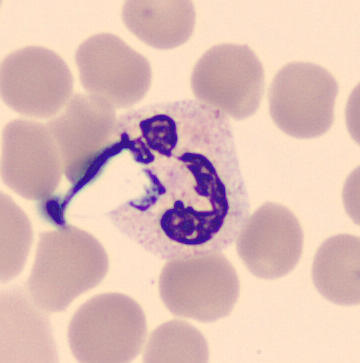Preparation: Peripheral blood smear. CellaVision DM96 digital cell image.
Morphology — segmented neutrophil.